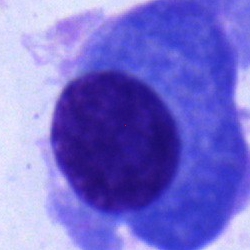 Impression → plasmacyte.